Field centered on one cell. 40× objective, oil immersion. Bone marrow smear
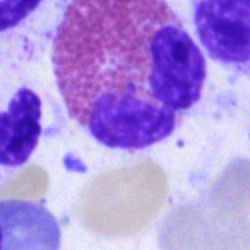

The classification is eosinophilic granulocyte.